Bone marrow smear. Image size 250×250
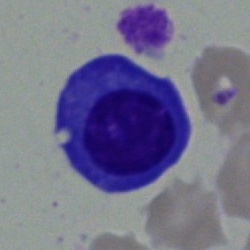 Classification: plasmacyte.